Bone marrow aspirate smear · 250×250 px · cell of interest centered in the field:
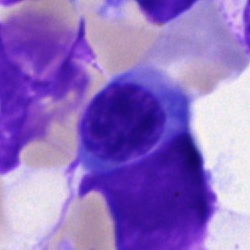
Impression → nucleated red blood cell.